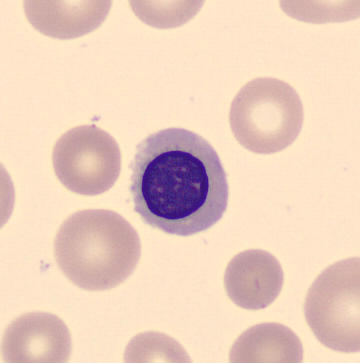

Image: Automated cell imaging (CellaVision DM96). Peripheral blood film. 360×363. Cell at the center identified as a normoblast.